Bone marrow aspirate smear · 250 by 250 pixels · 40× oil immersion
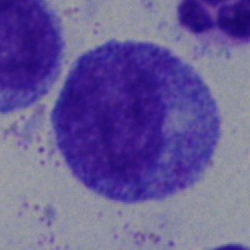 Q: What is shown here?
A: It is a progranulocyte.